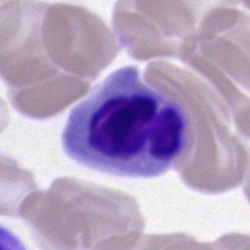 Classification — erythroblast.